Pappenheim-stained; bone marrow smear:
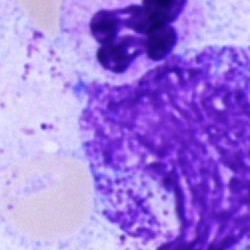Showing an artefact.